Bone marrow aspirate smear: 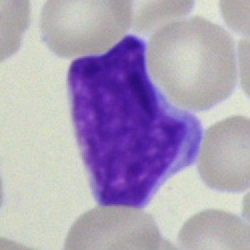
Impression — blast.